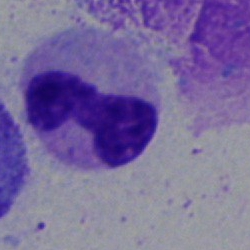
The cell shown is a neutrophil (band).